Bone marrow aspirate smear — 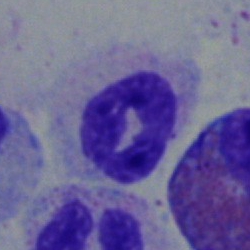 Cell at the center identified as a polymorphonuclear neutrophil.